250 by 250 pixels. Bone marrow aspirate smear. 40× objective, oil immersion:
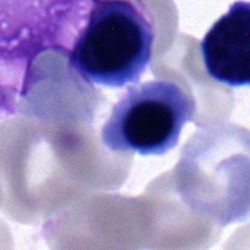Normoblast.